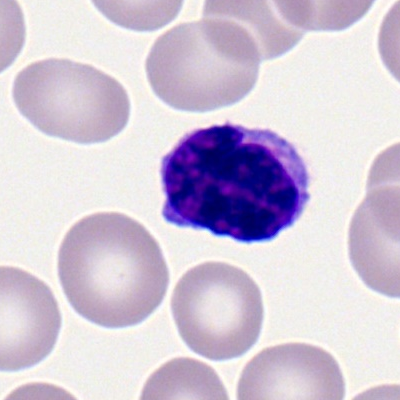
Q: What type of cell is this?
A: This is a lymphocyte.